Bone marrow smear: 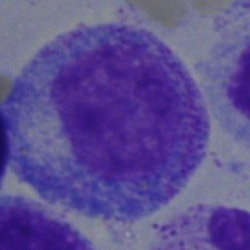

{"cell_type": "promyelocyte", "lineage": "myeloid"}